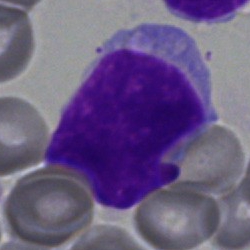The cell is blast cell.